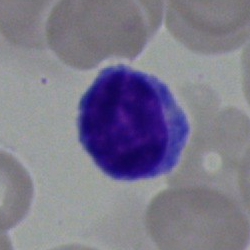 Morphology → lymphocyte.